Bone marrow smear. May-Grünwald-Giemsa/Pappenheim stain
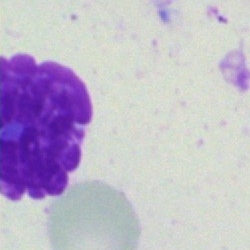Cell type — artefact.